Bone marrow aspirate smear — 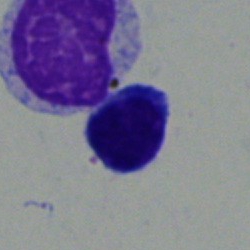

Specimen: bone marrow smear.
Cell type: lymphocyte.